Peripheral blood smear:
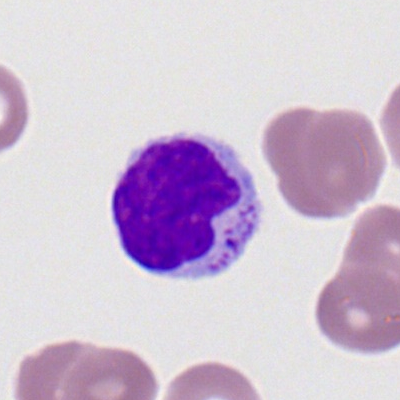
Q: What is the morphological classification of this cell?
A: A lymphocyte.